Bone marrow smear:
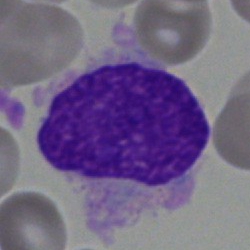

Cell type — artefact.